Bone marrow smear
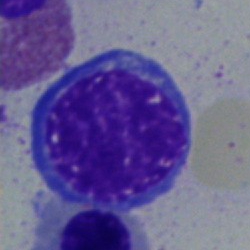
Classification = nucleated red blood cell.